May-Grünwald-Giemsa/Pappenheim stain; brightfield microscopy, 40× oil immersion; bone marrow smear: 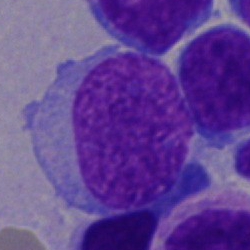

Showing a blast.